May-Grünwald-Giemsa stain; bone marrow smear
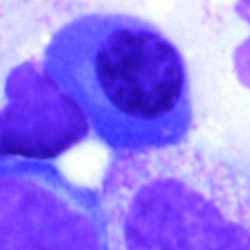 The classification is plasma cell.